40× objective, oil immersion. 250 by 250 pixels. Bone marrow smear
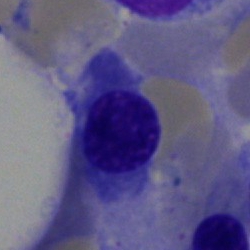
Cell = normoblast.